Bone marrow smear · cropped around one cell: 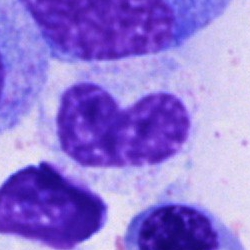
This is a metamyelocyte.